250 by 250 pixels; MGG-stained; bone marrow smear: 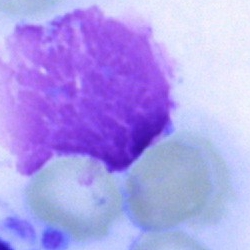 Specimen: bone marrow smear.
Morphological class: artifact.